Bone marrow smear. MGG-stained: 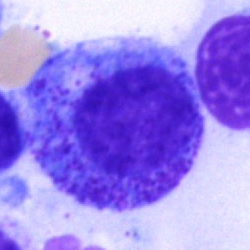Cell at the center identified as a promyelocyte.